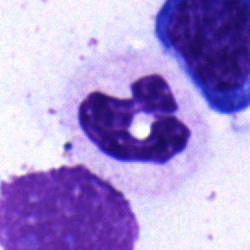This is a neutrophil (segmented).